Bone marrow aspirate smear — 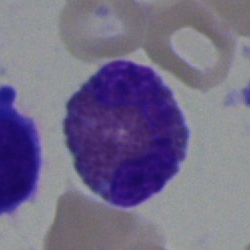Cell type: eosinophil.